Bone marrow aspirate smear · 40× objective, oil immersion:
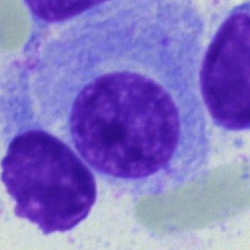
Morphological class = plasma cell.